Bone marrow smear
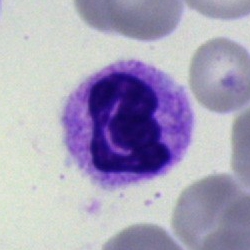

Cell — polymorphonuclear neutrophil.